May-Grünwald-Giemsa/Pappenheim stain; bone marrow smear — 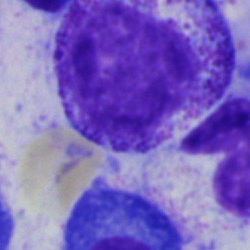Q: What type of cell is this?
A: A myelocyte.